Bone marrow aspirate smear. 250×250. MGG-stained:
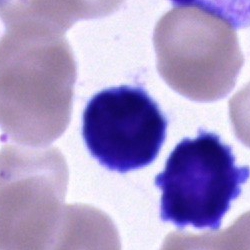

A lymphocyte.